Bone marrow aspirate smear.
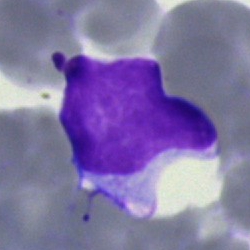Cell type: lymphocyte.